Peripheral blood smear:
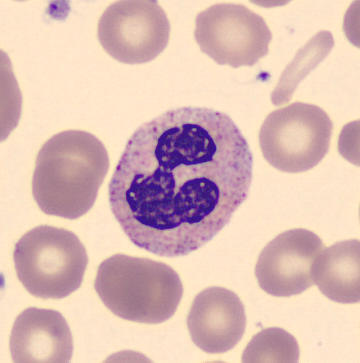 Cell = neutrophil (segmented).